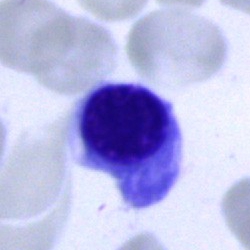 Q: What is the morphological classification of this cell?
A: Erythroblast.